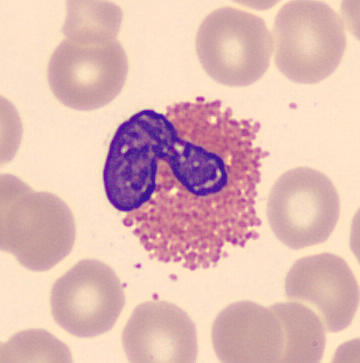

Specimen: peripheral blood film.
Cell type: eosinophilic granulocyte.
Lineage: myeloid.